Bone marrow aspirate smear:
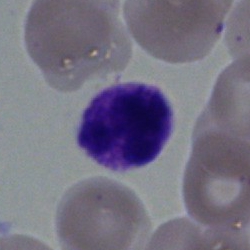Impression → neutrophil (segmented).